Bone marrow aspirate smear.
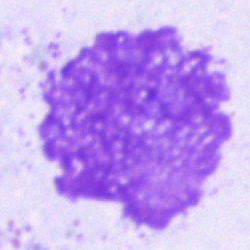Cell type — artefact.